Peripheral blood film. 400×400 px
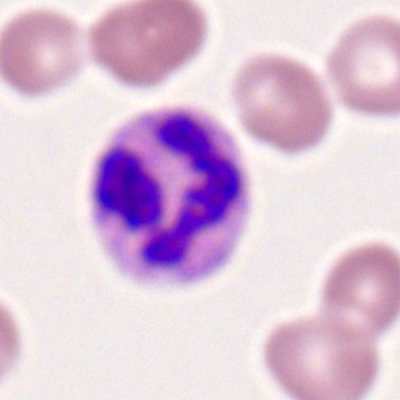Q: What type of cell is this?
A: A neutrophil (segmented).